Bone marrow smear — 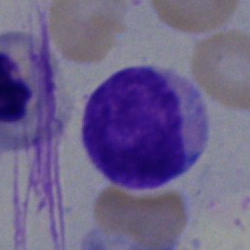 Showing a lymphocyte.